Bone marrow smear.
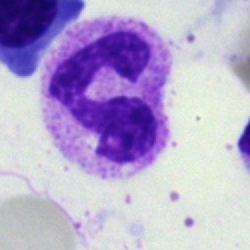

Specimen: bone marrow smear.
Classification: segmented neutrophil.
Lineage: myeloid.